Field centered on one cell · May-Grünwald-Giemsa stain · bone marrow smear: 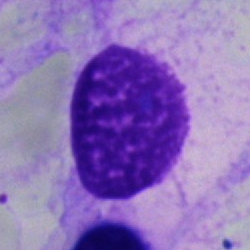 Artifact.